Bone marrow aspirate smear — 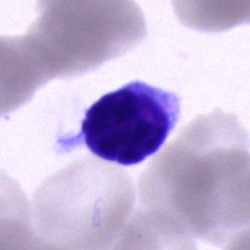Cell at the center identified as a lymphocyte.